Single-cell crop. Bone marrow aspirate smear
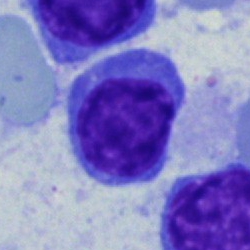
Lymphocyte.